Bone marrow aspirate smear: 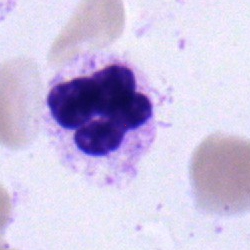
Morphological class = segmented neutrophil.